Bone marrow smear
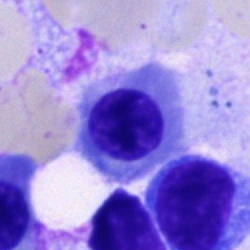 {"cell_type": "normoblast"}